Bone marrow smear: 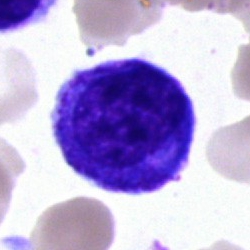
Q: Identify the cell.
A: Progranulocyte.